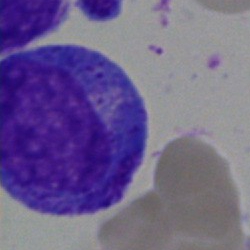 Morphology consistent with a progranulocyte.